Bone marrow smear
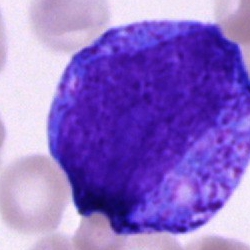 Cell at the center identified as a progranulocyte.